Bone marrow aspirate smear
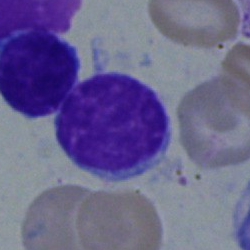

Impression — lymphocyte.